Bone marrow aspirate smear. 40× objective, oil immersion: 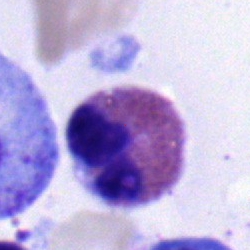
Specimen: bone marrow smear.
Morphological class: eosinophil.
Lineage: myeloid.